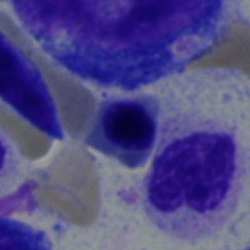 Specimen: bone marrow smear.
Cell type: nucleated red cell.